Field centered on one cell. Bone marrow smear
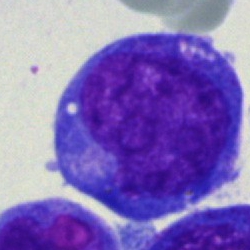 A blast cell.